Bone marrow smear. MGG-stained. 250 by 250 pixels.
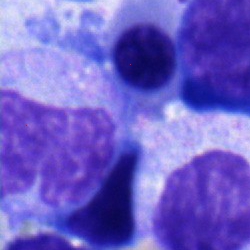Specimen: bone marrow aspirate smear.
Morphological class: monocyte.
Lineage: myeloid.